Brightfield microscopy, 40× oil immersion; bone marrow aspirate smear:
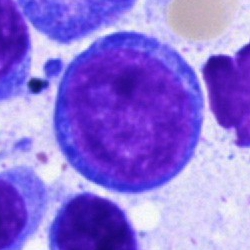
Classification = blast.